Bone marrow smear. Field centered on one cell. May-Grünwald-Giemsa stain: 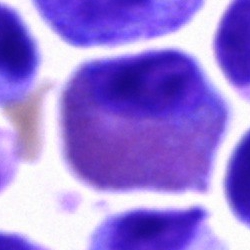

Cell type: eosinophilic granulocyte.